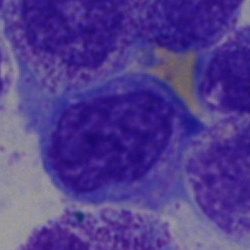
Cell — blast.